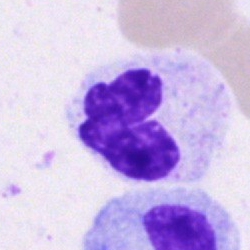
Q: What type of cell is this?
A: A neutrophil (segmented).